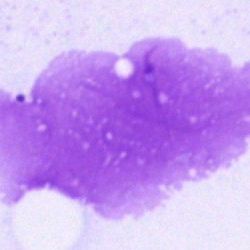
Specimen: bone marrow aspirate smear.
Cell type: artifact.